Bone marrow smear:
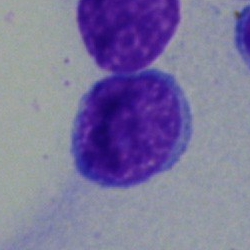
Cell: blast.